Peripheral blood film:
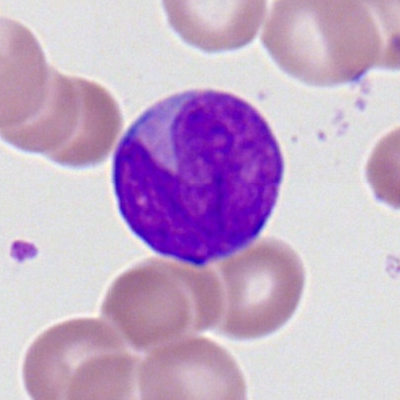
Specimen: peripheral blood smear.
Classification: myeloblast.
Lineage: myeloid.